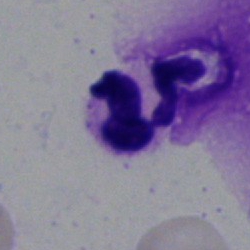

Segmented neutrophil.